Bone marrow smear. 40× oil immersion. Pappenheim-stained:
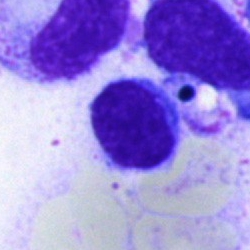
{"cell_type": "lymphocyte", "lineage": "lymphoid"}